May-Grünwald-Giemsa/Pappenheim stain. Bone marrow smear: 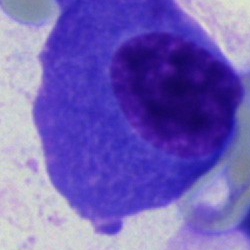

Morphological class = plasmacyte.